Pappenheim-stained. 40× objective, oil immersion. Bone marrow aspirate smear
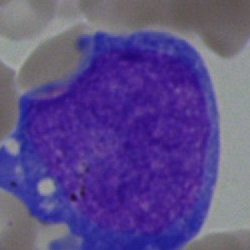
The cell is blast.